Peripheral blood film.
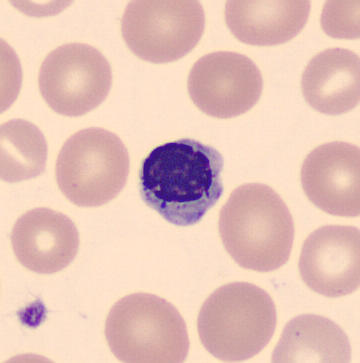Morphology → normoblast.